Bone marrow smear:
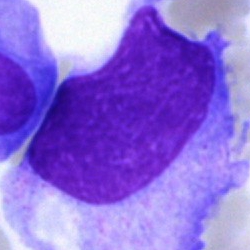Morphological class: blast.